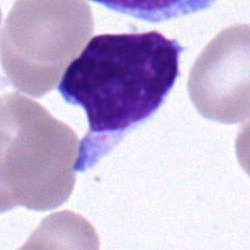 Q: What is the morphological classification of this cell?
A: Lymphocyte.